Bone marrow aspirate smear.
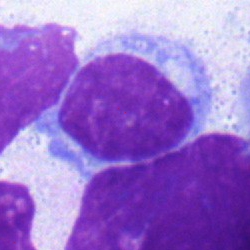Showing a lymphocyte.